Bone marrow smear; May-Grünwald-Giemsa/Pappenheim stain.
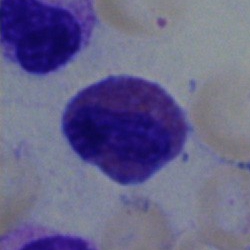 The cell is eosinophil.